Bone marrow smear
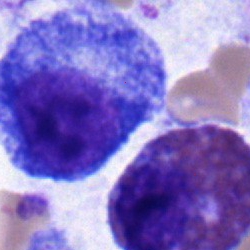
Morphology → progranulocyte.